40× objective, oil immersion. Bone marrow smear:
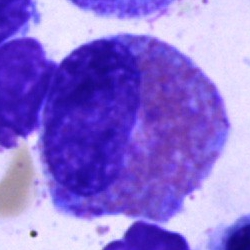Classification — eosinophil.